Bone marrow smear.
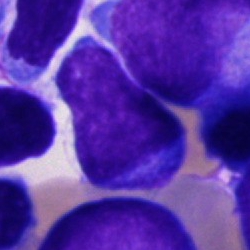 Classification = blast.